May-Grünwald-Giemsa stain. Bone marrow smear — 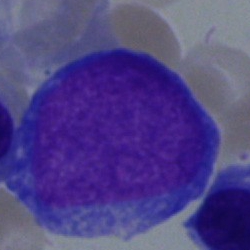

The cell type is blast.